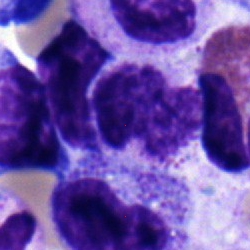Cell type — metamyelocyte.